May-Grünwald-Giemsa stain. Bone marrow aspirate smear. 250×250 px — 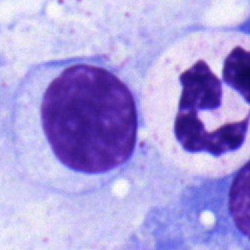 Classification — lymphocyte.